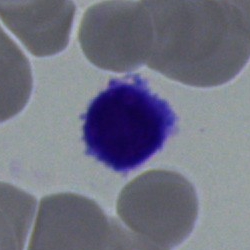 Morphological class — lymphocyte.